250×250 · bone marrow aspirate smear: 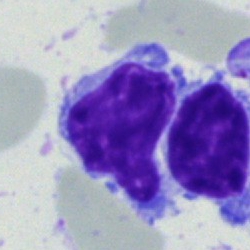Cell = lymphocyte.